Bone marrow aspirate smear — 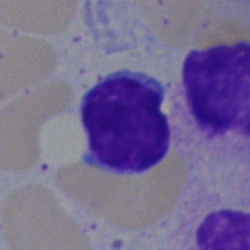
Cell = lymphocyte.